Peripheral blood smear: 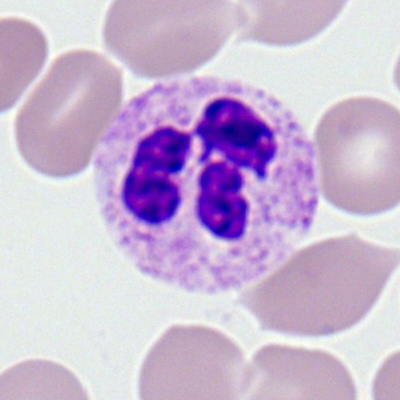
Q: What cell is this?
A: It is a segmented neutrophil.